Bone marrow aspirate smear. MGG-stained: 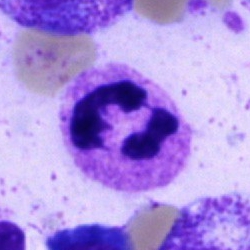 Morphology consistent with a polymorphonuclear neutrophil.